Bone marrow smear — 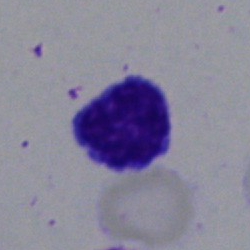Q: Identify the cell.
A: It is a lymphocyte.